Bone marrow aspirate smear; 40× oil immersion; cropped around one cell — 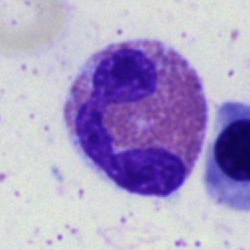 Classification = eosinophil.